Bone marrow aspirate smear
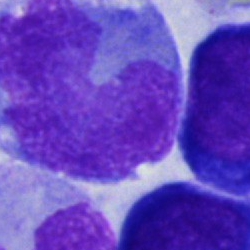 Classification — stab cell.